Bone marrow smear; 250×250 — 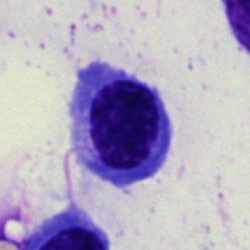Impression → erythroblast.